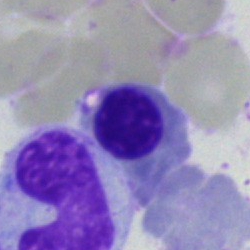 {"cell_type": "nucleated red cell", "lineage": "erythroid"}